250 by 250 pixels; bone marrow aspirate smear
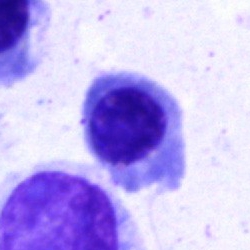

The classification is erythroblast.